Peripheral blood film
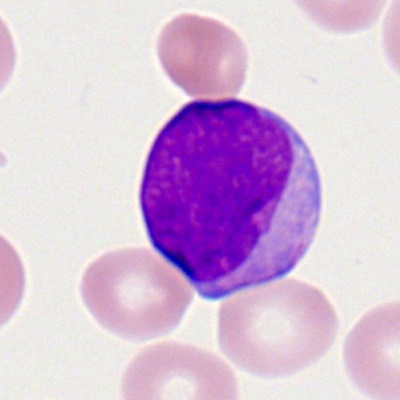
Cell type: myeloblast.